Cropped around one cell. Bone marrow smear — 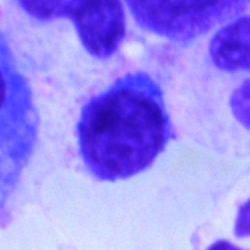Cell: lymphocyte.